Image size 250×250 · bone marrow smear · 40× oil immersion.
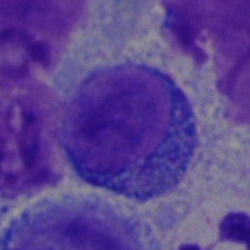Specimen: bone marrow aspirate smear.
Cell type: pronormoblast.
Lineage: erythroid.